Bone marrow aspirate smear.
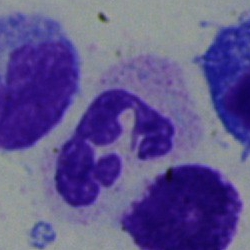

Q: What type of cell is this?
A: This is a polymorphonuclear neutrophil.